Image size 250×250 · bone marrow aspirate smear: 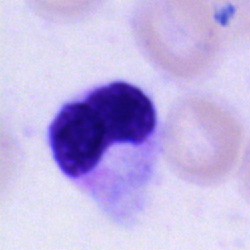
Segmented neutrophil.